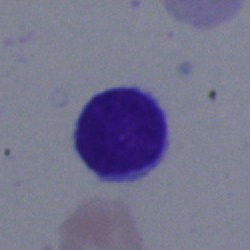 Morphology consistent with a lymphocyte.